Bone marrow aspirate smear — 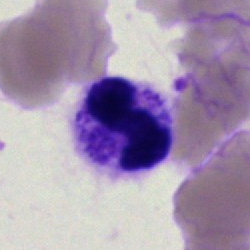Classification — polymorphonuclear neutrophil.